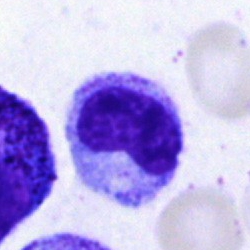 Specimen: bone marrow smear.
Cell type: metamyelocyte.
Lineage: myeloid.